Bone marrow smear; 250×250
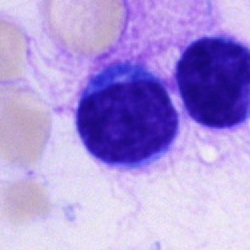 The cell type is lymphocyte.